Cell of interest centered in the field; peripheral blood film: 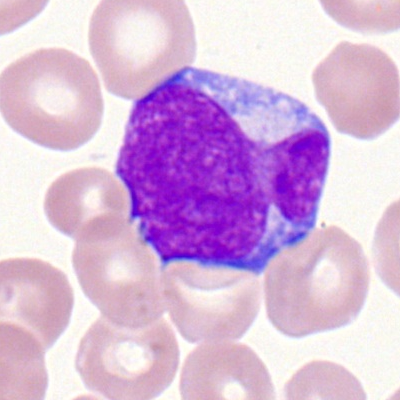

Myeloblast.